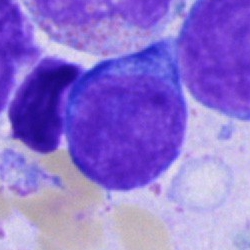A blast.